Bone marrow aspirate smear — 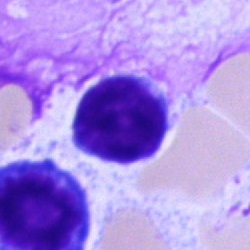Morphology consistent with a lymphocyte.